Bone marrow smear — 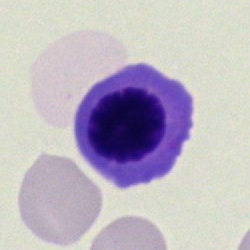

Impression → erythroblast.